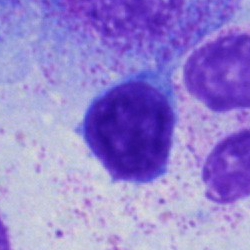

{"cell_type": "lymphocyte", "lineage": "lymphoid"}